Bone marrow aspirate smear · May-Grünwald-Giemsa/Pappenheim stain · single-cell crop
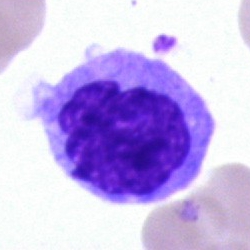
Monocyte.